Bone marrow aspirate smear.
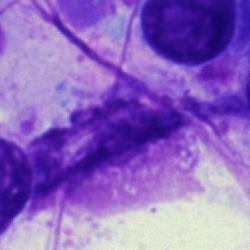The cell shown is an artifact.